Peripheral blood film — 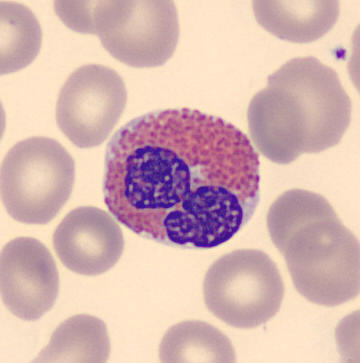 Specimen: peripheral blood smear.
Cell: eosinophilic granulocyte.
Lineage: myeloid.